400×400 · peripheral blood smear.
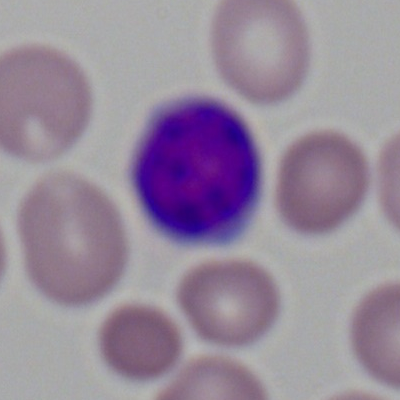
Specimen: peripheral blood film.
Morphological class: lymphocyte.
Lineage: lymphoid.